Bone marrow aspirate smear · May-Grünwald-Giemsa/Pappenheim stain · 250×250: 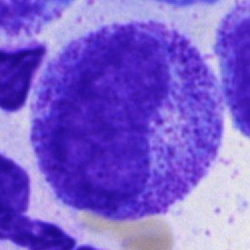 Specimen: bone marrow smear.
Morphological class: promyelocyte.